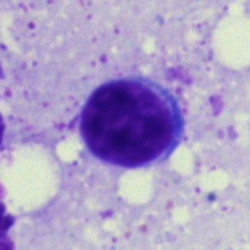
Showing a lymphocyte.